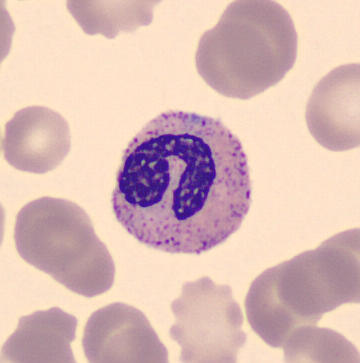Peripheral blood smear showing a band neutrophil.